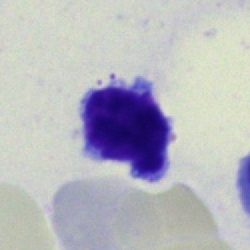
Classification — lymphocyte.